250×250. Bone marrow aspirate smear:
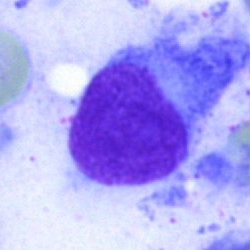
Morphology consistent with a hairy cell.